Brightfield, 40× oil-immersion objective; bone marrow smear.
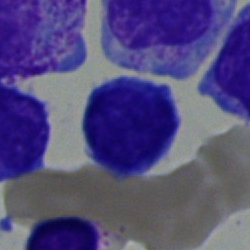 Specimen: bone marrow aspirate smear.
Morphological class: lymphocyte.